Peripheral blood film
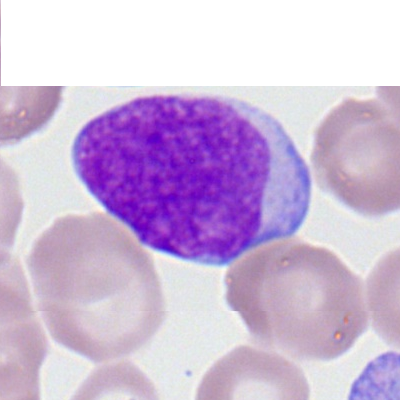 Q: What is shown here?
A: A myeloid blast.